Bone marrow smear; cell of interest centered in the field; May-Grünwald-Giemsa stain: 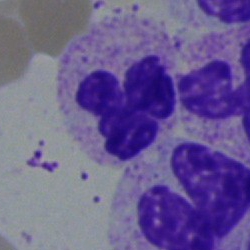

Specimen: bone marrow aspirate smear.
Cell: neutrophil (segmented).
Lineage: myeloid.